Bone marrow aspirate smear
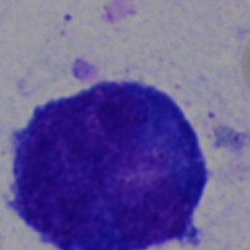Morphology → blast.